Bone marrow smear — 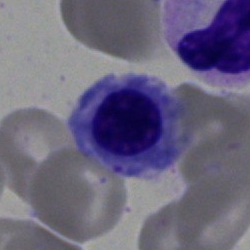Cell = nucleated red blood cell.